Bone marrow smear · 250×250 px — 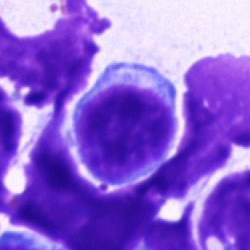 A lymphocyte.